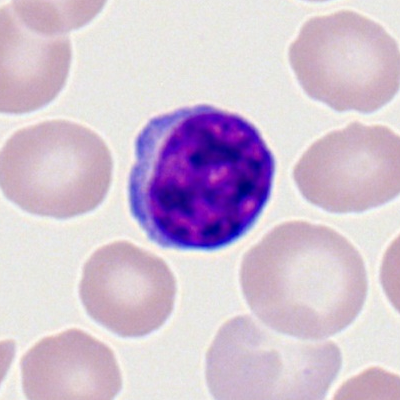

Specimen: peripheral blood film.
Cell type: typical lymphocyte.